Peripheral blood smear · Romanowsky-type stain — 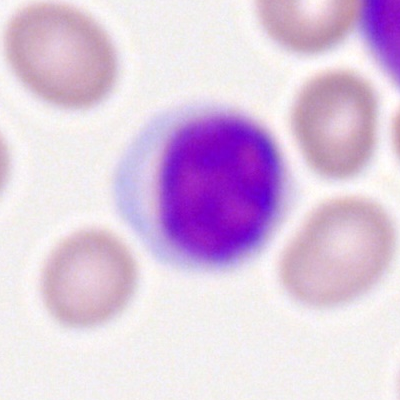

Morphological class: typical lymphocyte.